Peripheral blood film; Romanowsky stain — 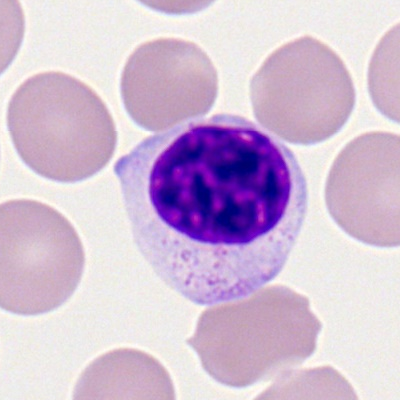
Q: What is the morphological classification of this cell?
A: This is a lymphocyte.